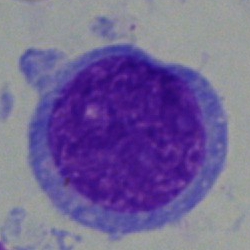 A blast cell on a bone marrow smear.